Bone marrow smear
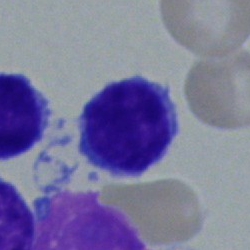
This is a lymphocyte.